Bone marrow smear · cropped around one cell — 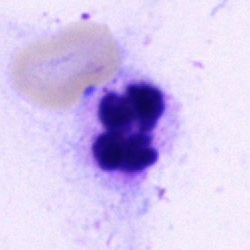 Q: What cell is this?
A: A polymorphonuclear neutrophil.